Bone marrow smear: 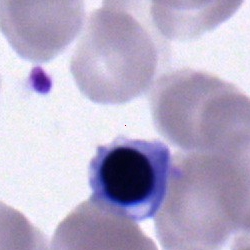

Specimen: bone marrow smear.
Classification: nucleated red cell.